Bone marrow aspirate smear · image size 250×250
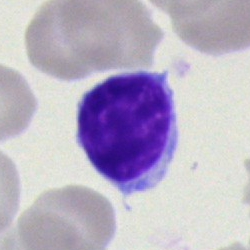
Classification — lymphocyte.